Cropped around one cell; bone marrow aspirate smear:
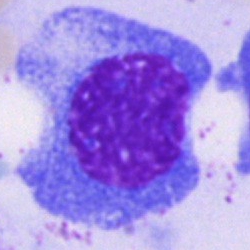Q: What cell is this?
A: This is a plasma cell.